Field centered on one cell. Bone marrow aspirate smear — 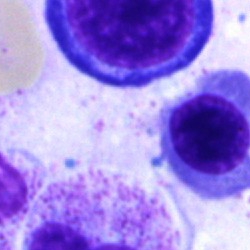

Morphology → erythroblast.